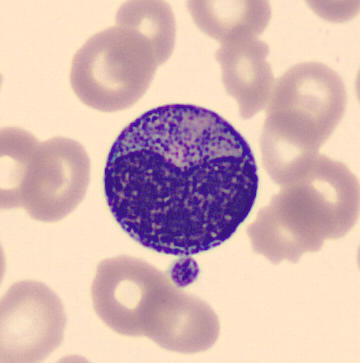
The classification is promyelocyte.